Bone marrow aspirate smear
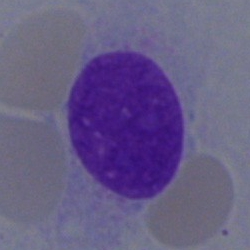 Cell type: artefact.